Bone marrow aspirate smear:
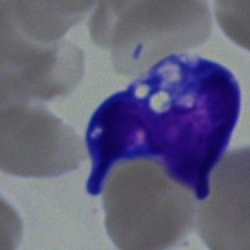

Blast.